Bone marrow smear: 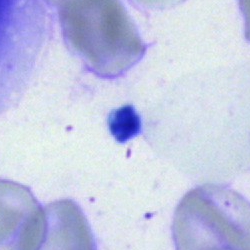

Specimen: bone marrow smear.
Cell type: artefact.